Cell of interest centered in the field. Bone marrow aspirate smear.
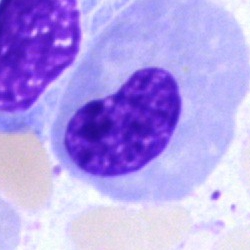

Cell type: nucleated red cell.